Bone marrow smear
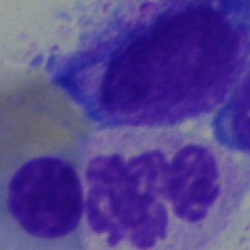
Classification: neutrophil (segmented).